Bone marrow smear; 40× oil immersion — 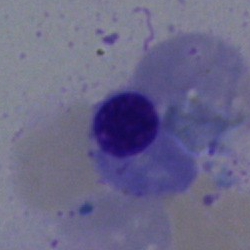Cell type: nucleated red cell.